Bone marrow smear · 250×250 px:
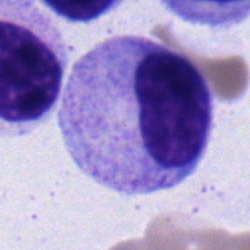

Q: What is the morphological classification of this cell?
A: This is a myelocyte.